Field centered on one cell · bone marrow aspirate smear · brightfield microscopy, 40× oil immersion.
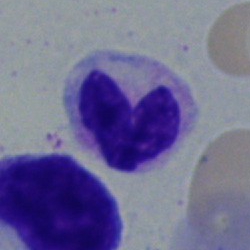

{"cell_type": "stab cell"}